Image size 250×250; bone marrow smear: 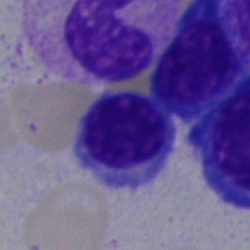Q: What is the morphological classification of this cell?
A: This is a lymphocyte.